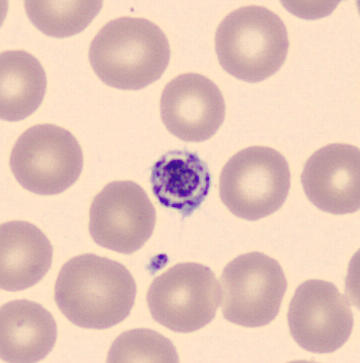Classification = thrombocyte.